Bone marrow aspirate smear — 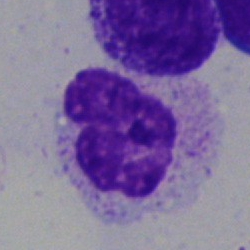 Q: Identify the cell.
A: This is a polymorphonuclear neutrophil.